Bone marrow smear:
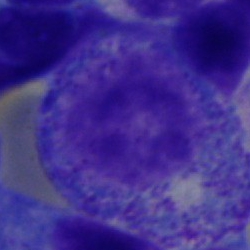

Showing a progranulocyte.